Bone marrow aspirate smear: 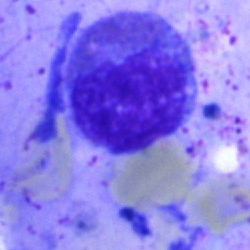 Q: What is shown here?
A: Artifact.